Bone marrow smear; cropped around one cell; brightfield, 40× oil-immersion objective — 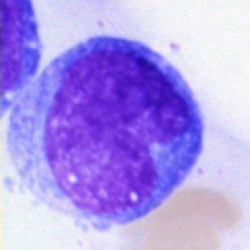

Q: What is the morphological classification of this cell?
A: A blast.